Bone marrow aspirate smear
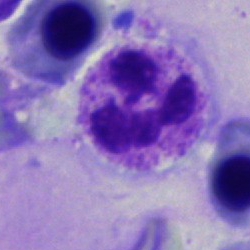 Morphology consistent with a normoblast.